Bone marrow aspirate smear: 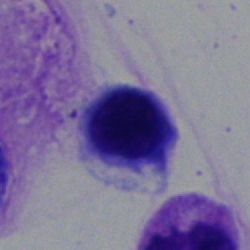Q: What cell is this?
A: Normoblast.